Bone marrow aspirate smear · brightfield microscopy, 40× oil immersion
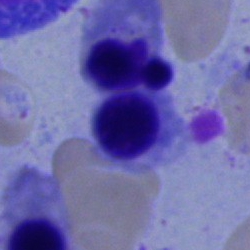

Classification = nucleated red blood cell.